Bone marrow smear; 250 by 250 pixels: 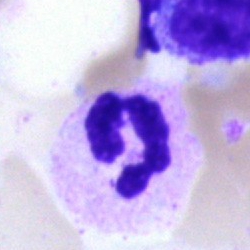

Morphology — neutrophil (segmented).